Bone marrow aspirate smear
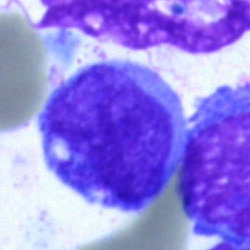Morphology consistent with a blast.